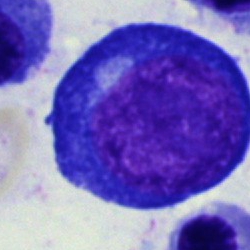Q: What is shown here?
A: Proerythroblast.